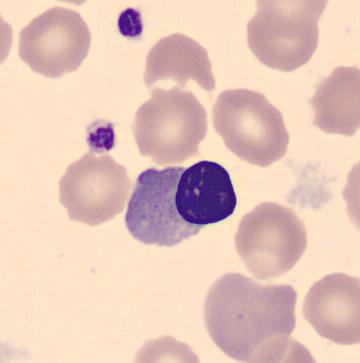
Q: What is shown here?
A: It is an erythroblast.

Image: Peripheral blood smear.